Bone marrow aspirate smear · 250×250 px — 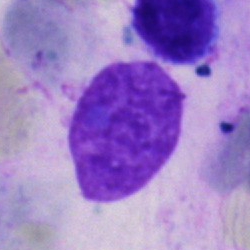
The cell shown is an artefact.